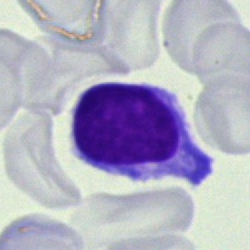Morphology → lymphocyte.